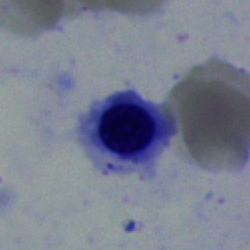
Bone marrow aspirate smear, cell at the center — nucleated red blood cell.